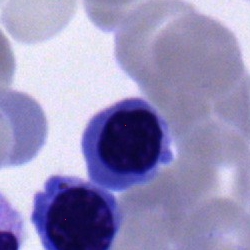

Morphology — nucleated red cell.